Bone marrow aspirate smear.
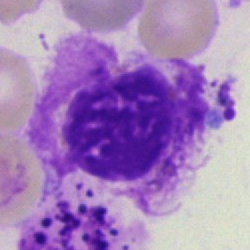

Specimen: bone marrow smear.
Morphological class: artifact.